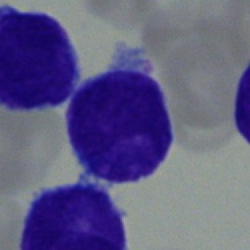 A blast.